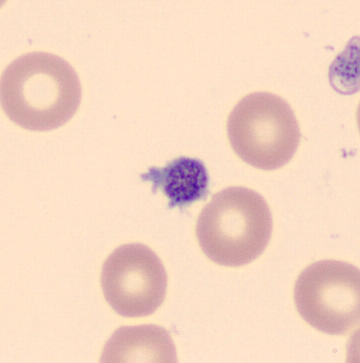Peripheral blood film. MGG-stained. Q: What is shown here?
A: This is a platelet.